Bone marrow smear. Cropped around one cell.
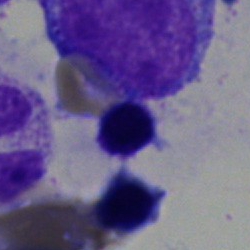

Specimen: bone marrow smear.
Cell: unidentifiable cell.